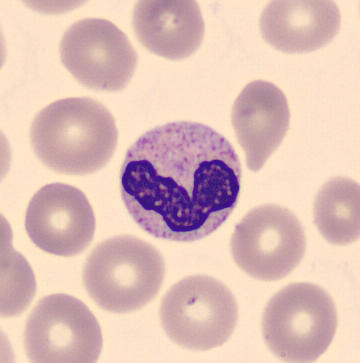 Specimen: peripheral blood film.
Cell type: neutrophil (band).
Lineage: myeloid.
CellaVision DM96.